Bone marrow aspirate smear
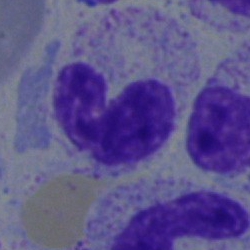

Neutrophil (band).